Bone marrow aspirate smear:
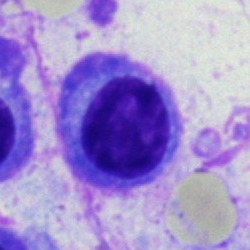
The classification is plasma cell.